Bone marrow smear · May-Grünwald-Giemsa stain
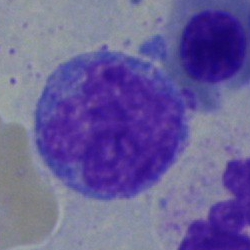

Monocyte.